Brightfield, 40× oil-immersion objective · bone marrow smear: 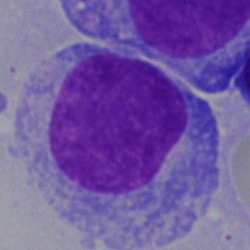Morphological class: blast.